Bone marrow smear:
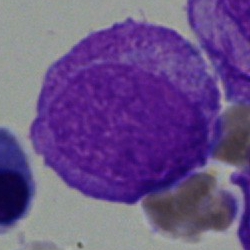Q: Identify the cell.
A: This is a blast.